Bone marrow aspirate smear.
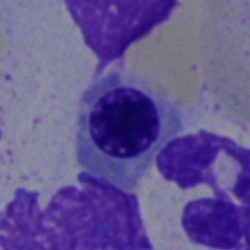
Specimen: bone marrow aspirate smear.
Morphological class: normoblast.
Lineage: erythroid.